40× objective, oil immersion. Bone marrow smear — 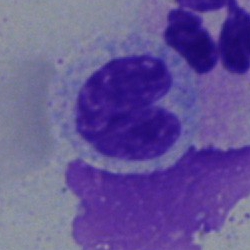

Morphological class — band-form neutrophil.